Bone marrow smear. May-Grünwald-Giemsa stain.
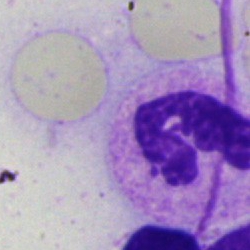 This is a polymorphonuclear neutrophil.